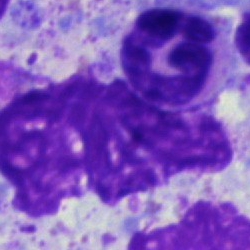
Impression → artifact.